Bone marrow aspirate smear — 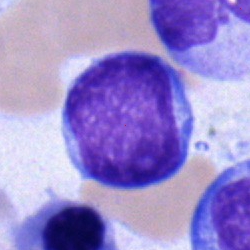
Impression — blast cell.